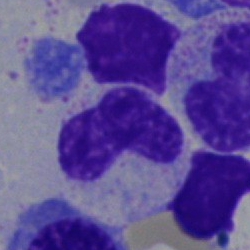

Morphology — neutrophil (band).